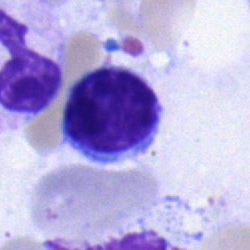
The morphological class is lymphocyte.